May-Grünwald-Giemsa stain. Bone marrow smear — 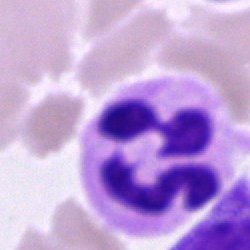 {"cell_type": "polymorphonuclear neutrophil", "lineage": "myeloid"}